Bone marrow aspirate smear: 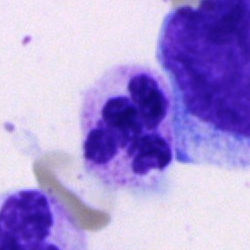{"cell_type": "segmented neutrophil", "lineage": "myeloid"}